40× oil immersion · bone marrow aspirate smear · cell of interest centered in the field — 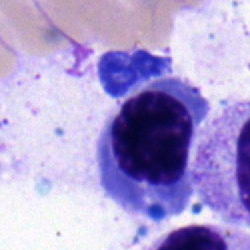
Cell type: normoblast.